Bone marrow aspirate smear. May-Grünwald-Giemsa stain.
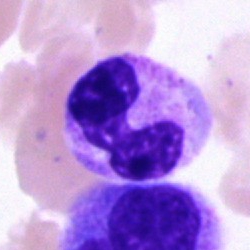 This is a polymorphonuclear neutrophil.